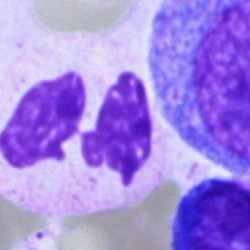

Cell type = neutrophil (segmented).